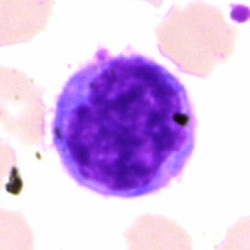
Impression → plasmacyte.